Bone marrow smear. 40× oil immersion — 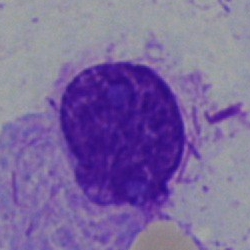
Morphology consistent with a faggot cell.